Single-cell crop · bone marrow smear · 40× objective, oil immersion: 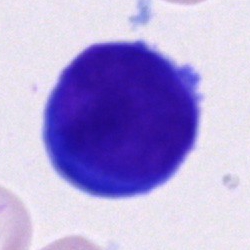
Q: What cell is this?
A: It is a proerythroblast.